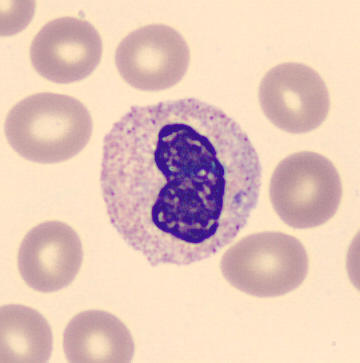

Imaged on a CellaVision DM96 analyser · 360×363 px · peripheral blood film. Cell type — stab cell.